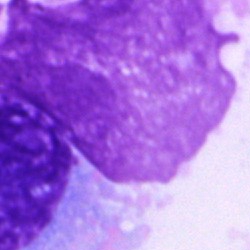

Morphological class: plasmacyte.